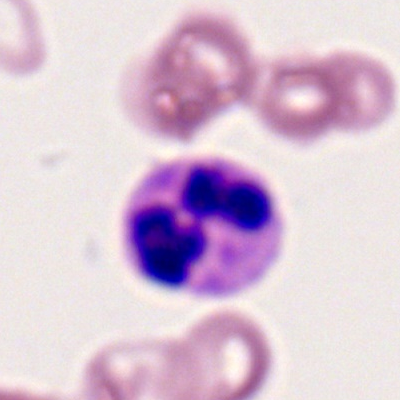

Morphology consistent with a neutrophil (segmented).